400×400. Peripheral blood smear
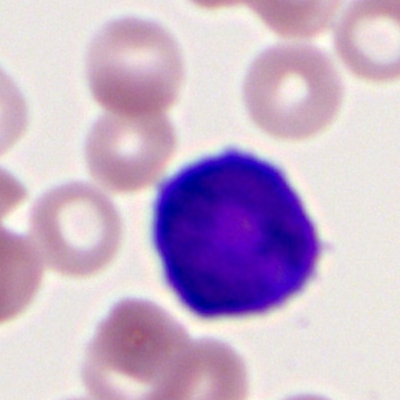 Q: Identify the cell.
A: Myeloid blast.